Bone marrow aspirate smear; 250 by 250 pixels:
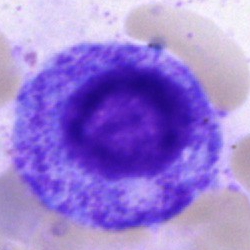
Classification = promyelocyte.